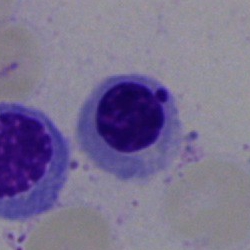
{"cell_type": "nucleated red cell", "lineage": "erythroid"}